Bone marrow smear; 250×250 px; cropped around one cell: 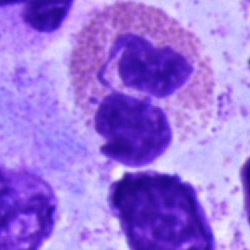Morphological class: eosinophil.